Bone marrow aspirate smear; Pappenheim-stained:
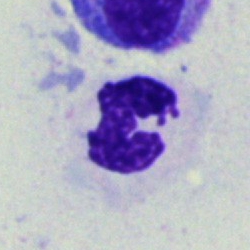
Specimen: bone marrow smear.
Cell type: polymorphonuclear neutrophil.
Lineage: myeloid.